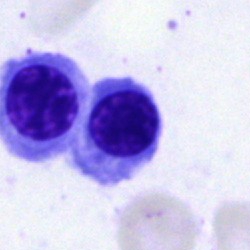Bone marrow smear showing a normoblast.